Bone marrow aspirate smear · cropped around one cell: 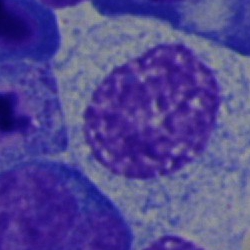
Impression → myelocyte.